Single-cell crop · bone marrow smear.
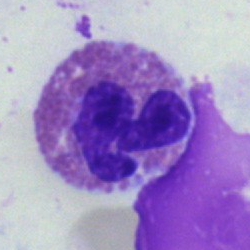 Specimen: bone marrow aspirate smear.
Morphological class: eosinophilic granulocyte.
Lineage: myeloid.